Bone marrow aspirate smear: 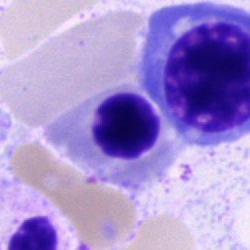 Q: What is the morphological classification of this cell?
A: A normoblast.